Bone marrow aspirate smear — 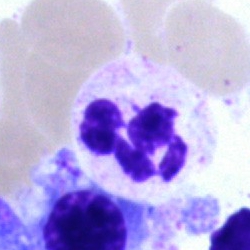 Morphological class: segmented neutrophil.